Bone marrow smear:
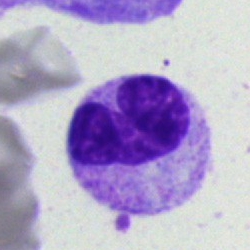

Showing a neutrophil (segmented).